Bone marrow aspirate smear; May-Grünwald-Giemsa stain:
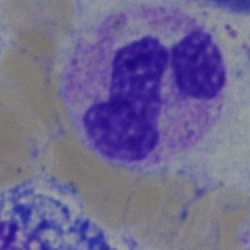
This is a polymorphonuclear neutrophil.